Bone marrow aspirate smear — 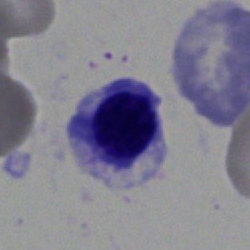{"cell_type": "nucleated red blood cell", "lineage": "erythroid"}